Bone marrow aspirate smear.
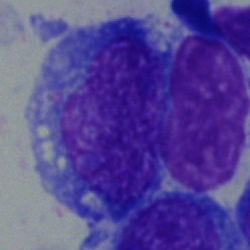Blast.